Brightfield microscopy, 40× oil immersion · bone marrow smear
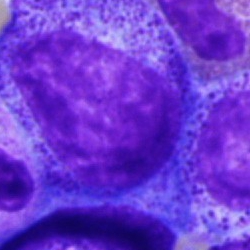

Q: What cell is this?
A: A progranulocyte.